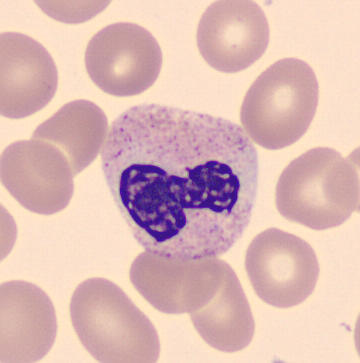
Peripheral blood film.
Q: What type of cell is this?
A: It is a band-form neutrophil.